Bone marrow aspirate smear; 250×250 px — 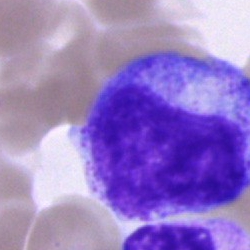 Morphological class: progranulocyte.